Image size 250×250 · bone marrow smear:
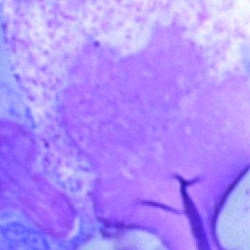

Q: What is shown here?
A: This is an artifact.